Field centered on one cell · peripheral blood film:
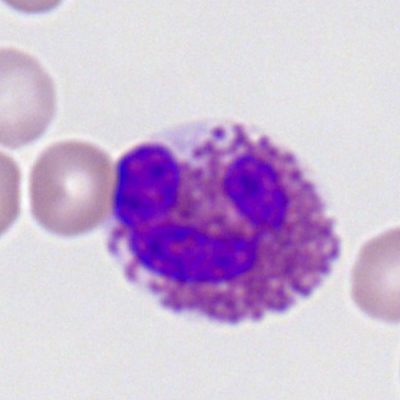 Morphological class — eosinophilic granulocyte.